Bone marrow aspirate smear — 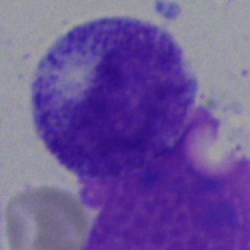
Cell — myelocyte.